Bone marrow smear.
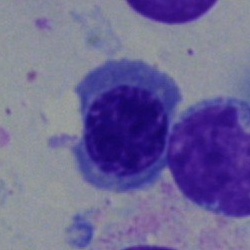 Morphology consistent with a normoblast.